Cropped around one cell · bone marrow aspirate smear · 250 by 250 pixels
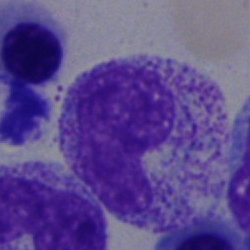

A metamyelocyte.